250×250; Pappenheim-stained; bone marrow smear.
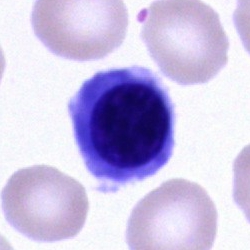 Q: What cell is this?
A: This is a nucleated red cell.